May-Grünwald-Giemsa stain. Bone marrow aspirate smear:
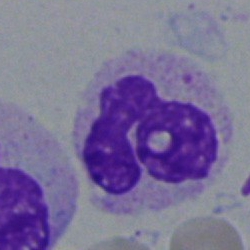
Cell at the center identified as a neutrophil (segmented).